Bone marrow aspirate smear
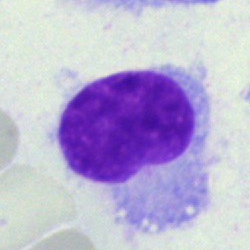Cell type: hairy cell.